Bone marrow smear; cropped around one cell:
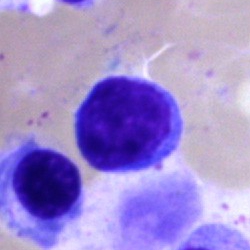
Specimen: bone marrow aspirate smear.
Morphological class: lymphocyte.
Lineage: lymphoid.